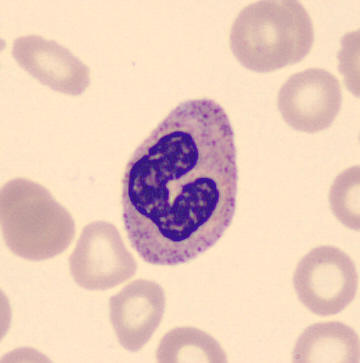
Morphological class = band-form neutrophil.